Bone marrow aspirate smear
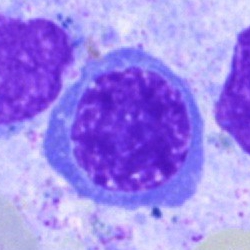 Specimen: bone marrow smear.
Classification: nucleated red cell.